Peripheral blood film.
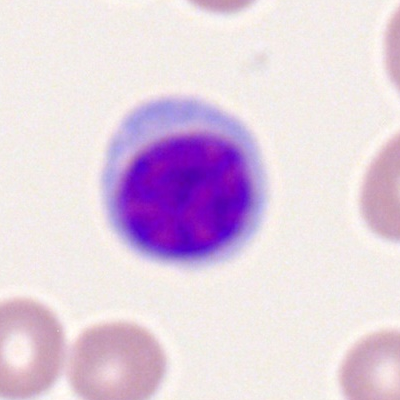
Cell at the center identified as a lymphocyte.